Bone marrow aspirate smear
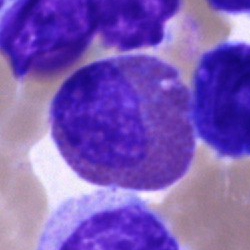

The morphological class is eosinophil.